250 by 250 pixels; bone marrow aspirate smear; 40× oil immersion.
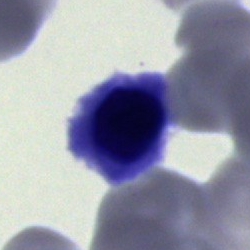

Specimen: bone marrow smear.
Cell type: nucleated red cell.
Lineage: erythroid.